Single-cell crop · bone marrow smear.
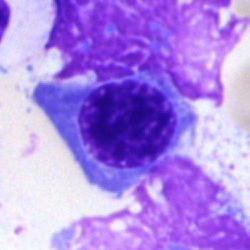

Cell type: nucleated red cell.